Peripheral blood smear: 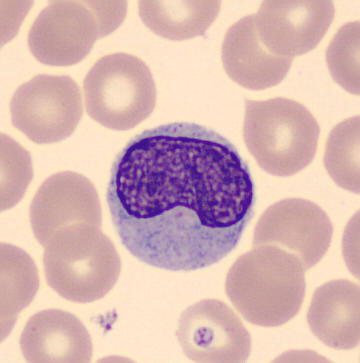Specimen: peripheral blood film.
Classification: monocyte.
Lineage: myeloid.